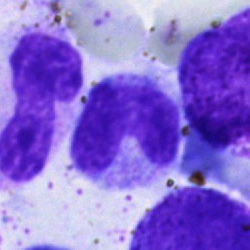Neutrophil (band).